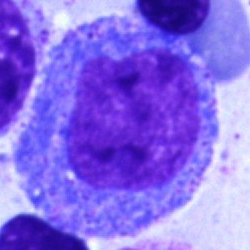
Specimen: bone marrow smear.
Cell type: progranulocyte.